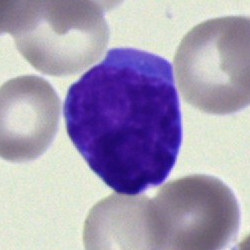 Specimen: bone marrow aspirate smear.
Classification: blast.